Bone marrow smear:
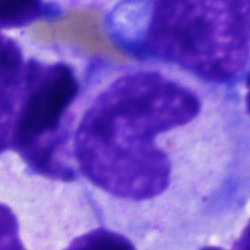 Q: What is shown here?
A: Metamyelocyte.